Brightfield microscopy, 40× oil immersion; bone marrow aspirate smear: 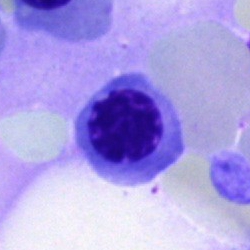 An erythroblast.